Bone marrow aspirate smear
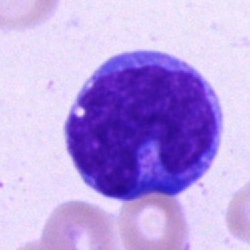A monocyte.